Bone marrow smear.
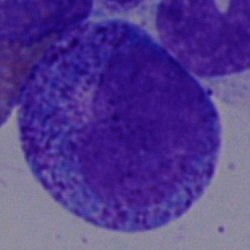

Q: What cell is this?
A: This is a promyelocyte.